Bone marrow aspirate smear · 250×250
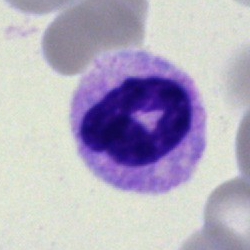

{"cell_type": "segmented neutrophil", "lineage": "myeloid"}